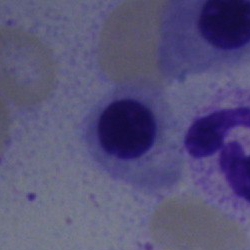
This is an erythroblast.